40× objective, oil immersion · bone marrow smear · 250 by 250 pixels — 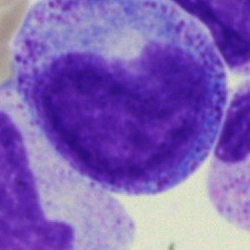

Q: What type of cell is this?
A: Promyelocyte.